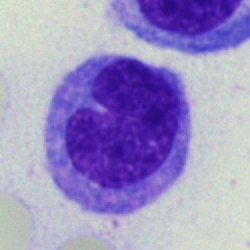{"cell_type": "monocyte", "lineage": "myeloid"}